250×250 px · bone marrow aspirate smear · May-Grünwald-Giemsa stain.
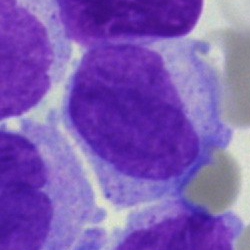

This is a blast.